Bone marrow aspirate smear. 250×250 px — 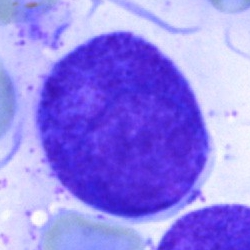

Classification = promyelocyte.